Peripheral blood film
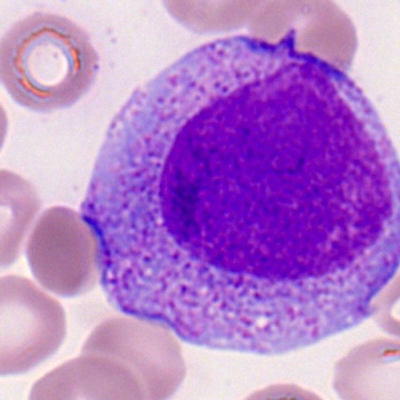
Classification — promyelocyte.